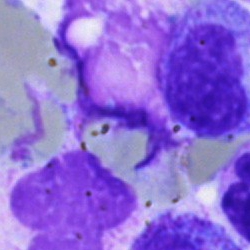Q: What is shown here?
A: This is an artefact.